May-Grünwald-Giemsa stain · bone marrow aspirate smear · single-cell crop.
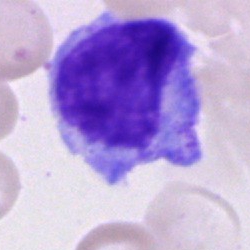Cell at the center identified as a promyelocyte.